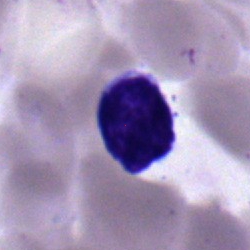
Classification — lymphocyte.